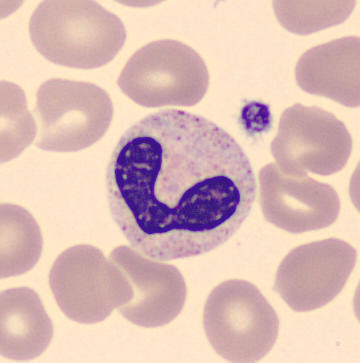Q: What cell is this?
A: Neutrophil (band). Image: MGG stain; peripheral blood smear; field centered on one cell.